40× objective, oil immersion; bone marrow aspirate smear:
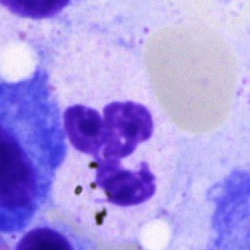 Q: What type of cell is this?
A: This is a polymorphonuclear neutrophil.